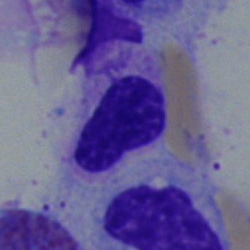Cell = metamyelocyte.